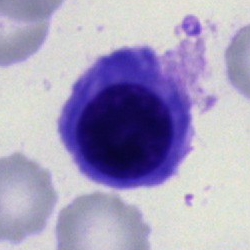Q: What type of cell is this?
A: This is an erythroblast.